Bone marrow smear — 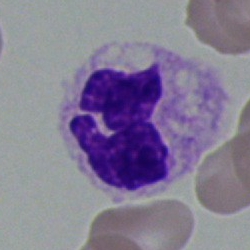Cell type — polymorphonuclear neutrophil.